Bone marrow aspirate smear:
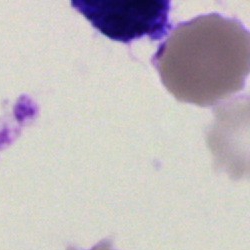
Cell at the center identified as an artifact.